Bone marrow smear
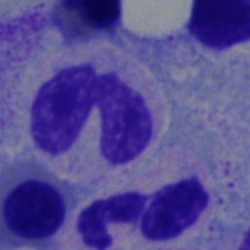 Morphology consistent with a neutrophil (segmented).